May-Grünwald-Giemsa stain. Bone marrow smear. 250×250 px.
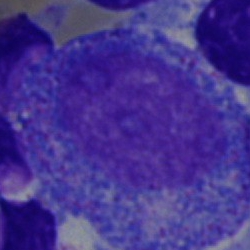 Morphology consistent with a progranulocyte.